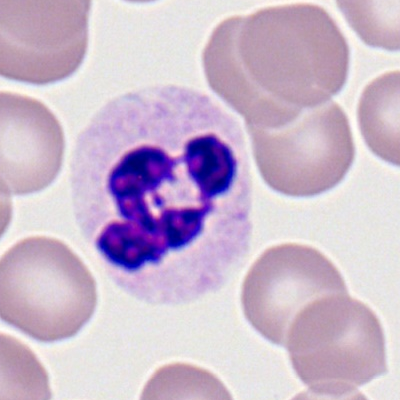 Morphological class = polymorphonuclear neutrophil.